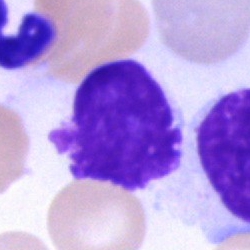Single-cell crop from a bone marrow smear: artefact.